Bone marrow smear — 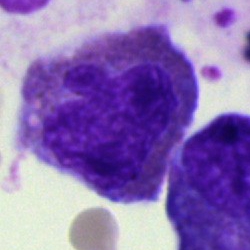Morphological class — eosinophil.